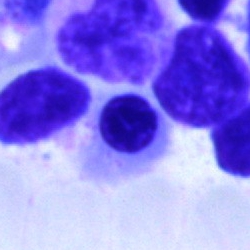{"cell_type": "normoblast", "lineage": "erythroid"}